Bone marrow aspirate smear · 40× oil immersion: 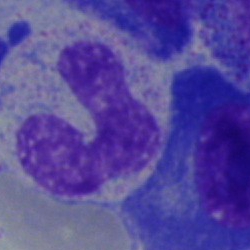
The morphological class is band neutrophil.